Single-cell crop; bone marrow smear — 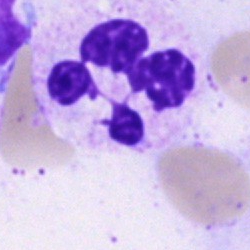Classification: polymorphonuclear neutrophil.